Bone marrow aspirate smear. Pappenheim-stained. Single-cell crop
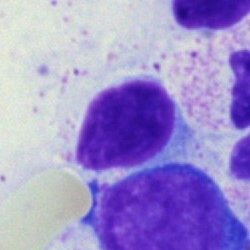

Morphological class = lymphocyte.